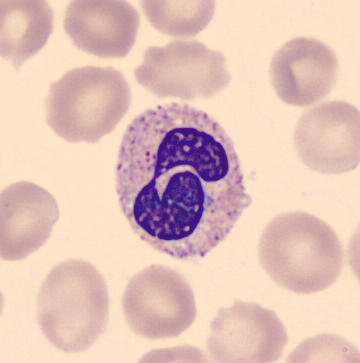
Cell: polymorphonuclear neutrophil.